Bone marrow smear; 250×250 px — 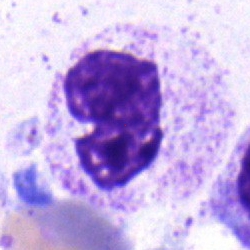

Showing a stab cell.